Bone marrow smear:
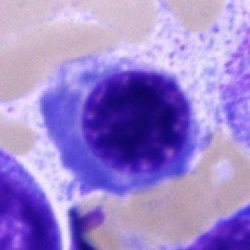 This is a nucleated red blood cell.